Bone marrow aspirate smear
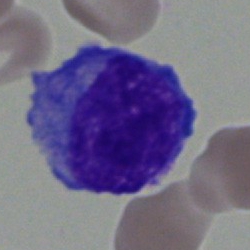 Q: What cell is this?
A: Promyelocyte.